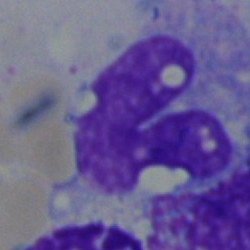Specimen: bone marrow aspirate smear.
Morphological class: monocyte.
Lineage: myeloid.